Bone marrow smear:
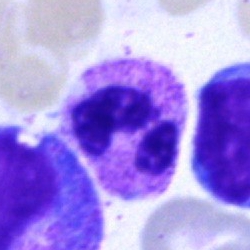Cell at the center identified as a segmented neutrophil.